40× oil immersion; bone marrow smear — 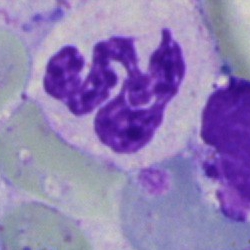

A segmented neutrophil.